MGG-stained · bone marrow aspirate smear: 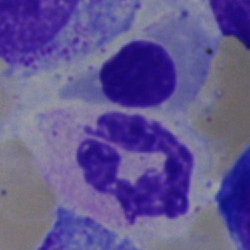

Showing a neutrophil (segmented).